Bone marrow smear.
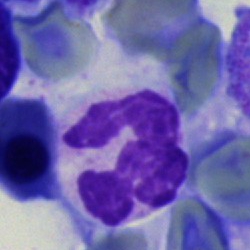Cell at the center identified as a neutrophil (segmented).